Bone marrow aspirate smear — 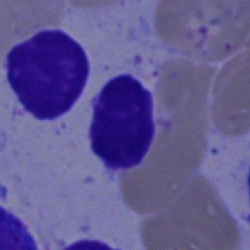 A lymphocyte.